Bone marrow aspirate smear; brightfield microscopy, 40× oil immersion; 250 by 250 pixels.
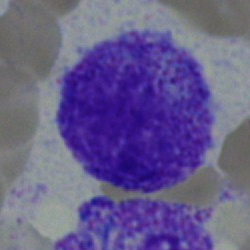 Q: Identify the cell.
A: This is a myelocyte.